Peripheral blood smear. Romanowsky-stained — 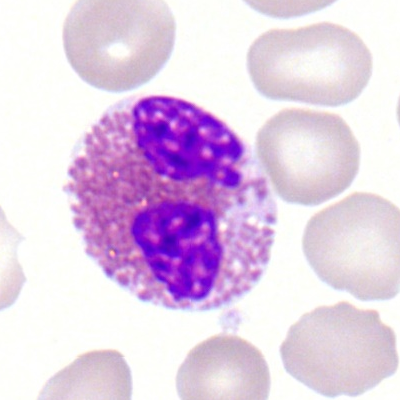 Cell type = eosinophilic granulocyte.